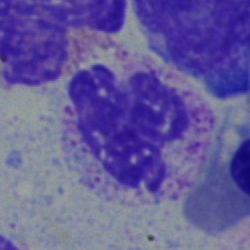

Polymorphonuclear neutrophil.